Bone marrow smear
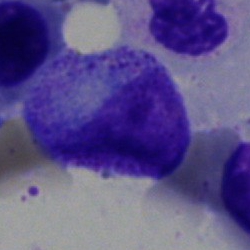

Specimen: bone marrow smear.
Morphological class: progranulocyte.
Lineage: myeloid.